250×250 px · bone marrow aspirate smear — 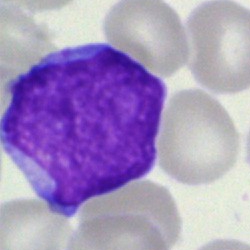
Q: Which cell type is shown here?
A: It is a blast.